Bone marrow smear.
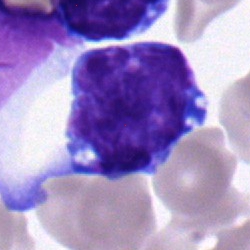

The cell shown is a lymphocyte.